Cell of interest centered in the field. 250×250. Bone marrow smear:
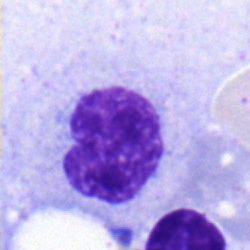

Specimen: bone marrow smear.
Classification: metamyelocyte.